Bone marrow smear. Cell of interest centered in the field:
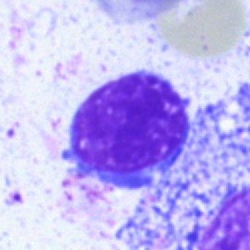Classification: lymphocyte.